Peripheral blood smear
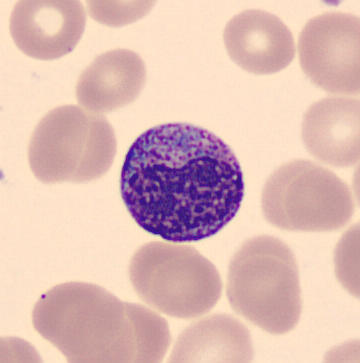
Q: What is this?
A: It is a myelocyte.